Bone marrow smear; 40× objective, oil immersion; Pappenheim-stained:
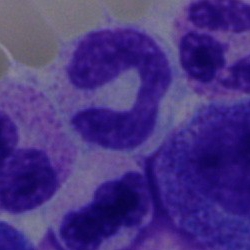
Impression → neutrophil (segmented).